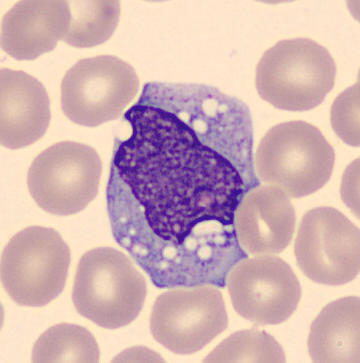
Preparation: CellaVision DM96. Image size 360×363. Peripheral blood smear.

Classification = monocyte.